Bone marrow smear:
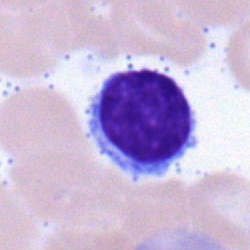

{"cell_type": "lymphocyte", "lineage": "lymphoid"}